Bone marrow aspirate smear; Pappenheim-stained:
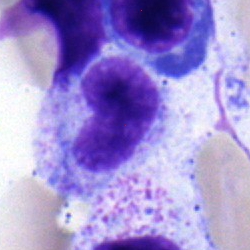

Specimen: bone marrow smear.
Morphological class: metamyelocyte.